Single-cell crop. 250×250. Bone marrow aspirate smear:
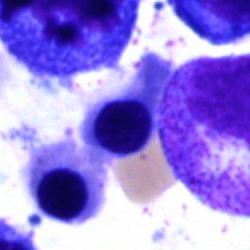A nucleated red cell.